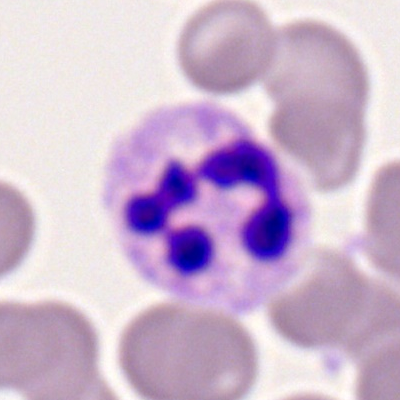 {"cell_type": "polymorphonuclear neutrophil", "lineage": "myeloid"}